Bone marrow smear: 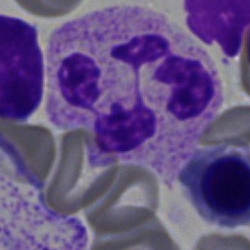Impression → polymorphonuclear neutrophil.